Cell of interest centered in the field. Bone marrow aspirate smear — 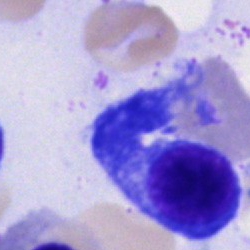 Cell: plasma cell.